250×250 px · bone marrow smear: 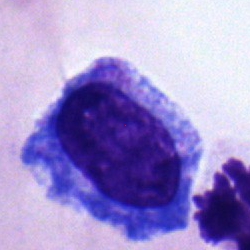 Morphology — progranulocyte.